250×250 px; bone marrow aspirate smear.
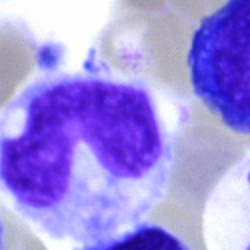

Q: What cell is this?
A: A band-form neutrophil.